Bone marrow aspirate smear.
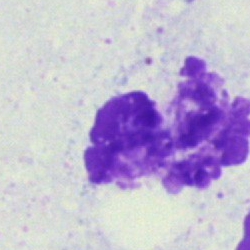

Impression — artifact.